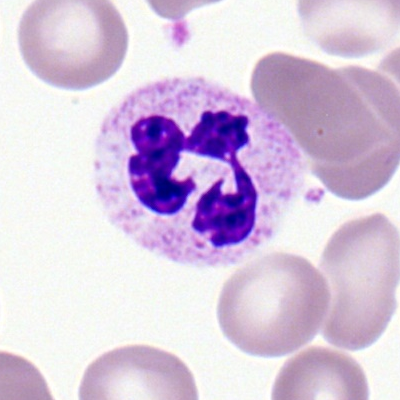Peripheral blood film, cell at the center — segmented neutrophil.